Bone marrow smear — 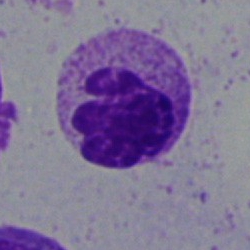
Morphology → neutrophil (segmented).